Bone marrow aspirate smear.
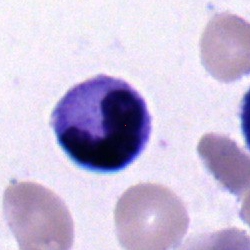

Morphological class = band-form neutrophil.